Bone marrow aspirate smear.
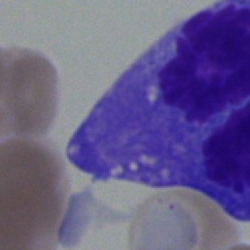
Specimen: bone marrow smear.
Morphological class: unidentifiable cell.